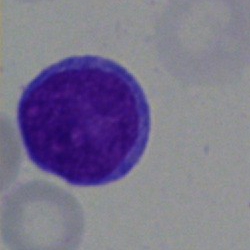Q: What cell is this?
A: This is a blast.